Romanowsky-type stain. Peripheral blood smear: 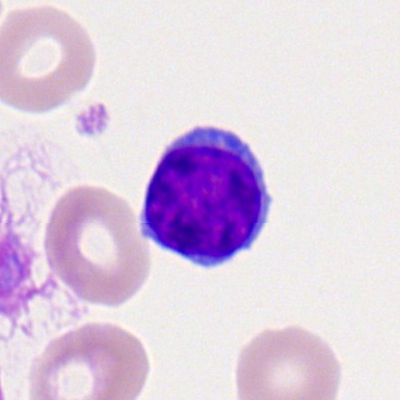
The morphological class is typical lymphocyte.